Peripheral blood smear — 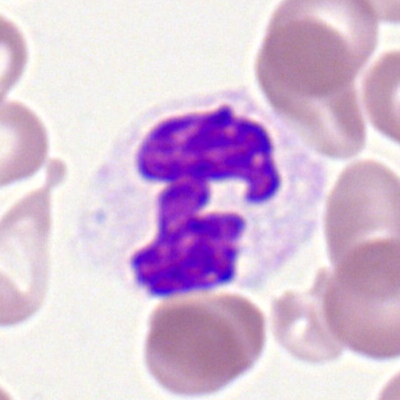
Q: What is shown here?
A: Polymorphonuclear neutrophil.